250 by 250 pixels; single-cell crop; bone marrow smear — 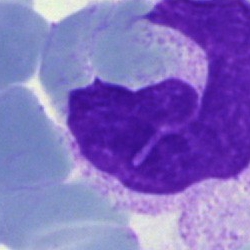

Artefact.